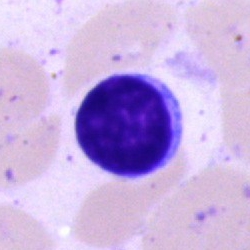
Q: Identify the cell.
A: A lymphocyte.